Bone marrow aspirate smear; brightfield microscopy, 40× oil immersion — 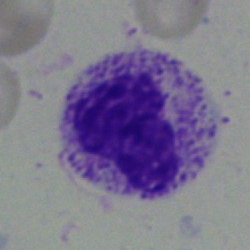 Showing a band neutrophil.